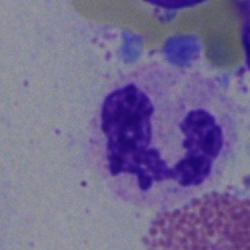 Cell type: neutrophil (segmented).